Peripheral blood film.
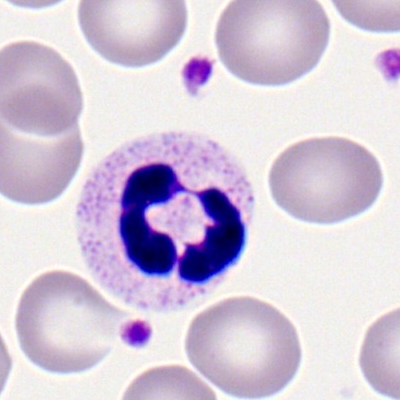 Q: What is the morphological classification of this cell?
A: A polymorphonuclear neutrophil.